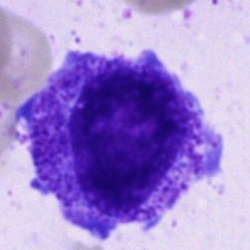
Classification — progranulocyte.